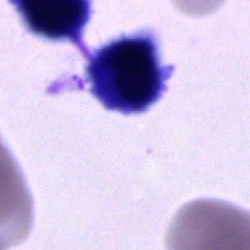

Q: Identify the cell.
A: This is an unidentifiable cell.